Bone marrow smear — 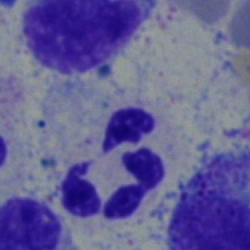

Cell at the center identified as a polymorphonuclear neutrophil.